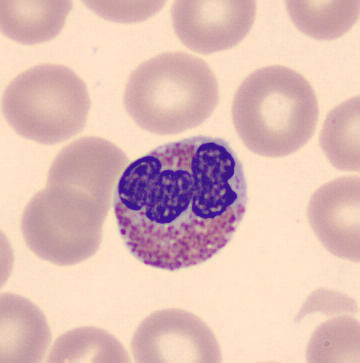Specimen: peripheral blood film.
Classification: eosinophil.